Peripheral blood film
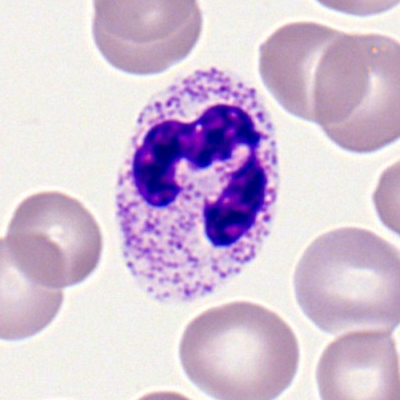
This is a polymorphonuclear neutrophil.